Peripheral blood film; Romanowsky-type stain — 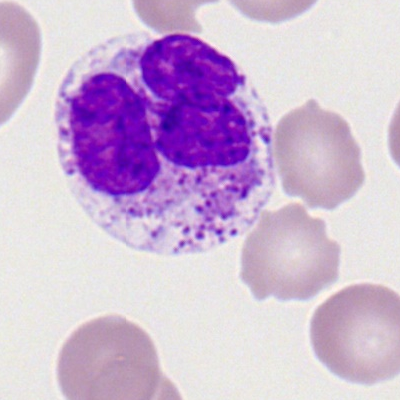

Morphological class = basophil.